40× objective, oil immersion; single-cell crop; bone marrow smear:
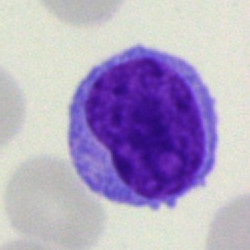

Q: Which cell type is shown here?
A: A lymphocyte.